250 by 250 pixels · bone marrow smear — 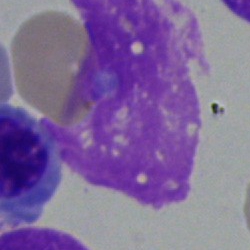Q: What is shown here?
A: It is an artifact.